40× oil immersion. Bone marrow smear
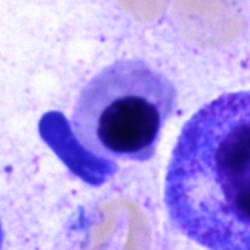
Q: What cell is this?
A: It is a nucleated red cell.